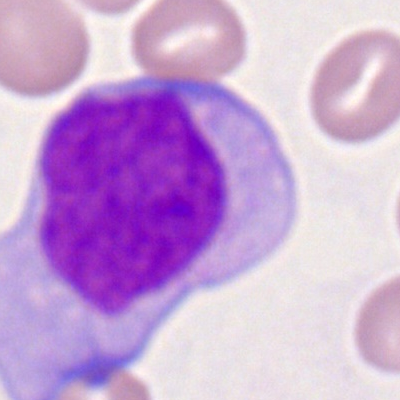The cell is monoblast.